Bone marrow aspirate smear. 250×250 px:
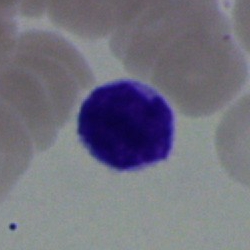Q: Identify the cell.
A: A lymphocyte.